Field centered on one cell · bone marrow aspirate smear · May-Grünwald-Giemsa stain
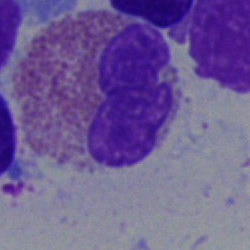Q: Identify the cell.
A: Eosinophilic granulocyte.